Bone marrow smear — 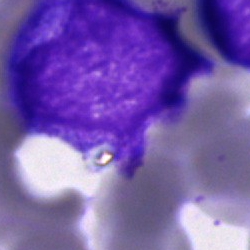
Q: What cell is this?
A: Unidentifiable cell.